Bone marrow smear. May-Grünwald-Giemsa/Pappenheim stain: 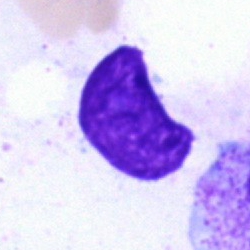
Showing an artifact.